Bone marrow aspirate smear; brightfield, 40× oil-immersion objective
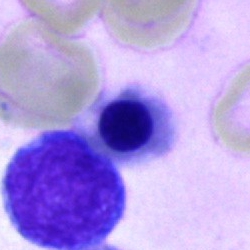
Q: What is shown here?
A: This is a normoblast.